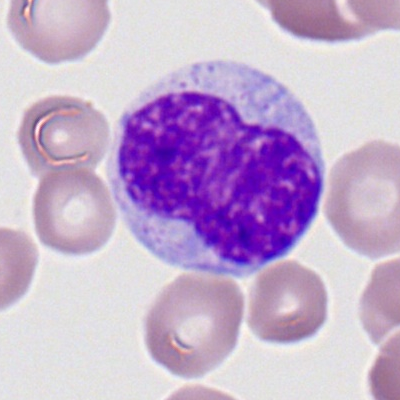
The cell shown is a monocyte.